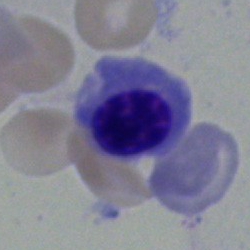Specimen: bone marrow aspirate smear.
Cell type: normoblast.
Lineage: erythroid.